Bone marrow smear
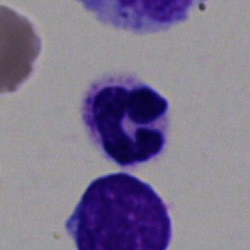
Cell type — polymorphonuclear neutrophil.